Bone marrow aspirate smear — 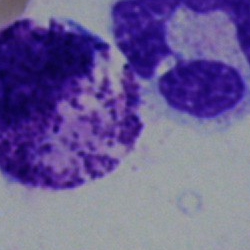Impression — basophil.